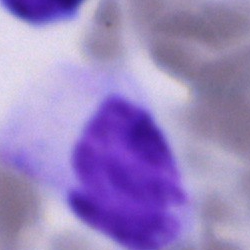An unidentifiable cell.